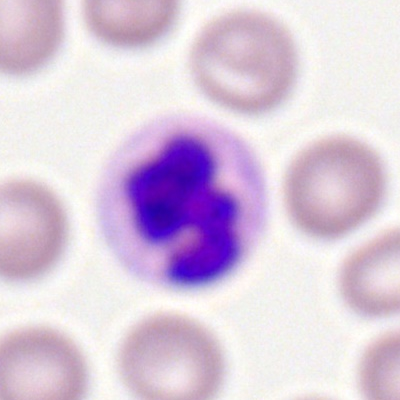 Single-cell crop from a peripheral blood smear: segmented neutrophil.